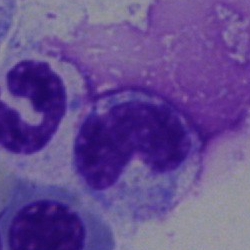 Showing a band neutrophil.